Bone marrow aspirate smear
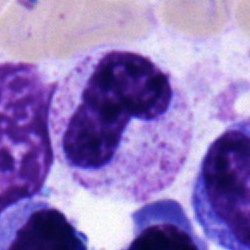
Cell at the center identified as a neutrophil (band).